Cell of interest centered in the field. Bone marrow aspirate smear
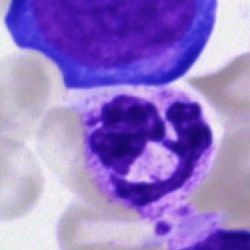Q: What type of cell is this?
A: Polymorphonuclear neutrophil.